Bone marrow smear. Cropped around one cell: 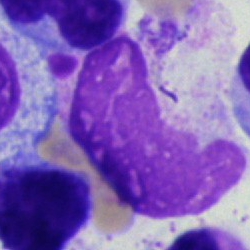 Impression → artefact.